Romanowsky-type stain · peripheral blood film.
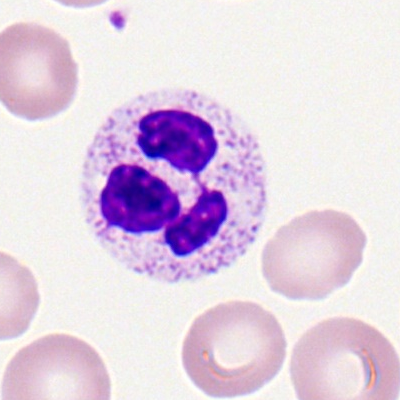Q: What type of cell is this?
A: It is a polymorphonuclear neutrophil.